Bone marrow smear
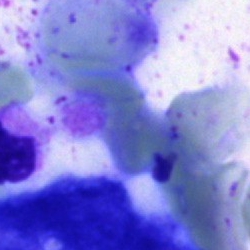

Cell type — artifact.